Peripheral blood film.
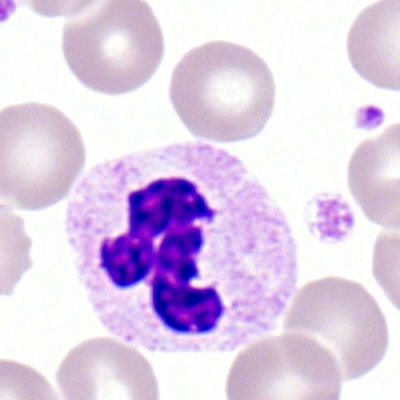
Impression — neutrophil (segmented).